Bone marrow aspirate smear
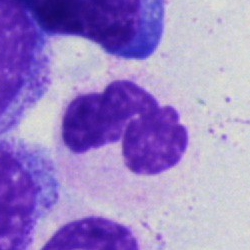The cell shown is a neutrophil (segmented).